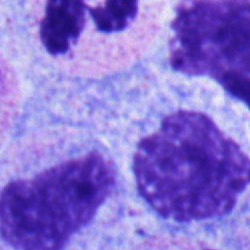
Specimen: bone marrow aspirate smear.
Morphological class: polymorphonuclear neutrophil.